250 by 250 pixels; bone marrow aspirate smear.
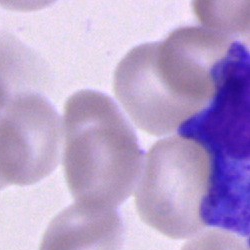 {"cell_type": "unidentifiable cell"}